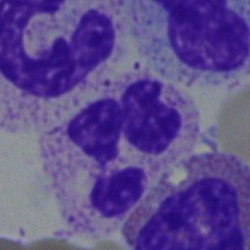 Bone marrow smear showing a polymorphonuclear neutrophil.